Bone marrow aspirate smear; 250×250 px; Pappenheim-stained: 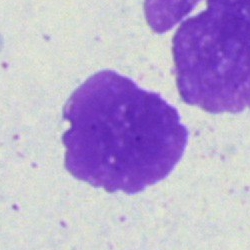 Specimen: bone marrow smear.
Morphological class: artefact.